Bone marrow smear. May-Grünwald-Giemsa/Pappenheim stain. Cropped around one cell.
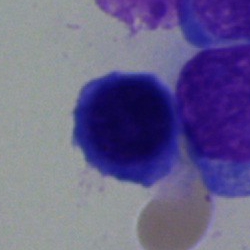 {"cell_type": "nucleated red blood cell", "lineage": "erythroid"}